40× oil immersion. Bone marrow smear.
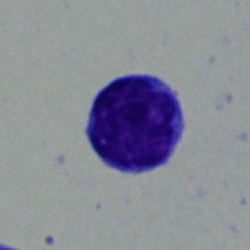

Morphological class = lymphocyte.